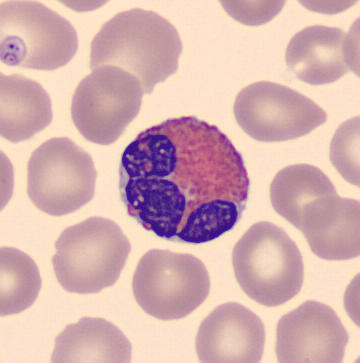

Morphological class: eosinophilic granulocyte.

Preparation: Peripheral blood smear.